Bone marrow aspirate smear.
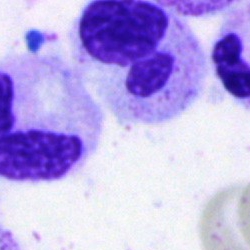

{"cell_type": "segmented neutrophil"}